Bone marrow smear. Cell of interest centered in the field — 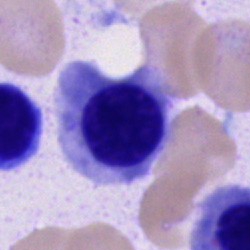
Nucleated red blood cell.